Bone marrow aspirate smear — 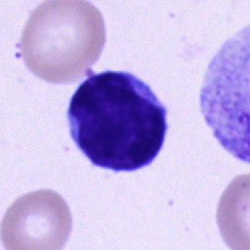
The cell type is lymphocyte.